Bone marrow aspirate smear:
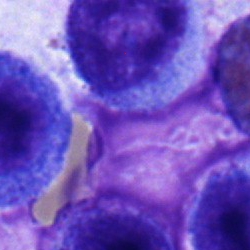 Specimen: bone marrow aspirate smear.
Classification: progranulocyte.
Lineage: myeloid.